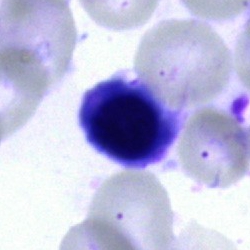
Specimen: bone marrow aspirate smear.
Classification: erythroblast.